Bone marrow aspirate smear · May-Grünwald-Giemsa/Pappenheim stain.
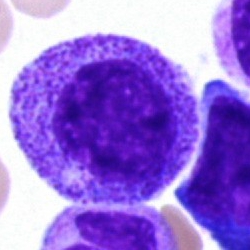 Cell at the center identified as a promyelocyte.